Peripheral blood film — 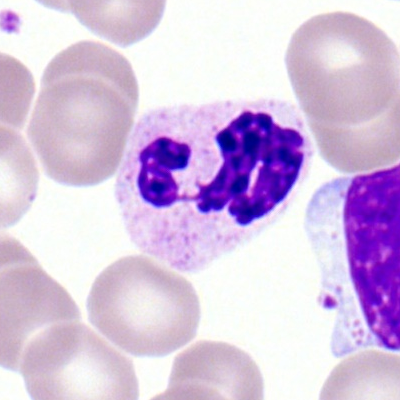
The cell shown is a polymorphonuclear neutrophil.